Pappenheim-stained. Bone marrow smear. Brightfield microscopy, 40× oil immersion — 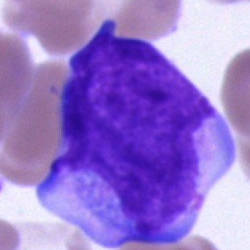 Specimen: bone marrow smear.
Morphological class: blast.